Bone marrow smear
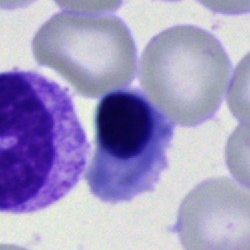Impression → nucleated red blood cell.